Bone marrow aspirate smear — 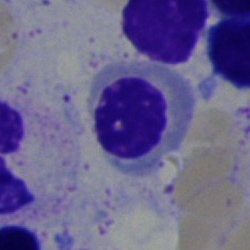 Showing a nucleated red cell.